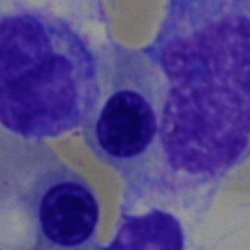
Cell = erythroblast.